Bone marrow aspirate smear — 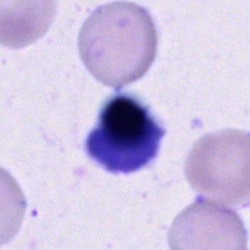

Morphology consistent with an unidentifiable cell.